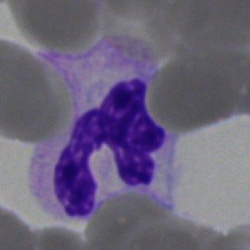 The classification is polymorphonuclear neutrophil.